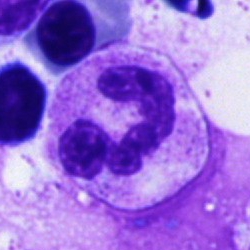 Specimen: bone marrow aspirate smear.
Morphological class: polymorphonuclear neutrophil.
Lineage: myeloid.